Peripheral blood smear.
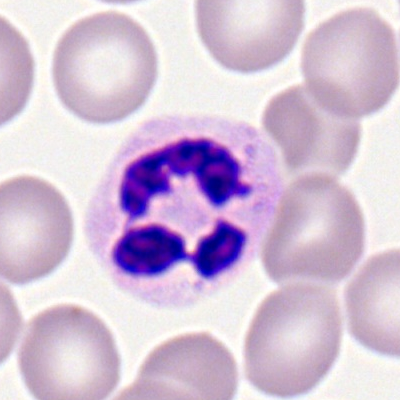
Cell at the center identified as a neutrophil (segmented).